Bone marrow smear
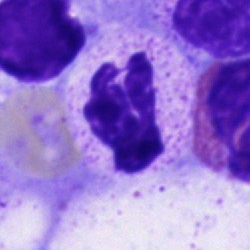

The cell shown is a neutrophil (segmented).